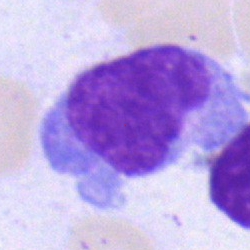Morphology → monocyte.